40× objective, oil immersion; 250 by 250 pixels; bone marrow aspirate smear
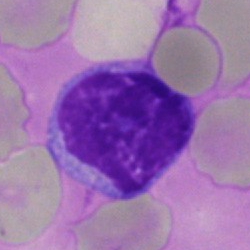

Q: What cell is this?
A: A lymphocyte.